Bone marrow aspirate smear
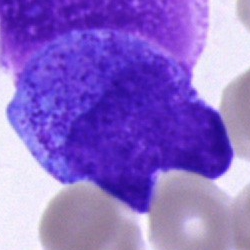 Cell — progranulocyte.